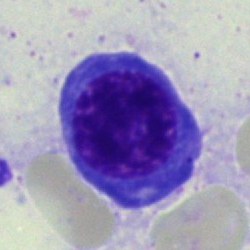

Specimen: bone marrow aspirate smear.
Morphological class: promyelocyte.
Lineage: myeloid.